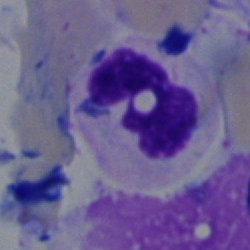
Morphology — neutrophil (segmented).